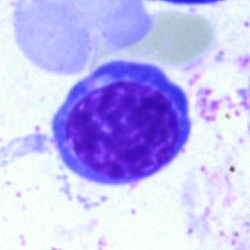
Morphological class — lymphocyte.